Cell of interest centered in the field; bone marrow smear — 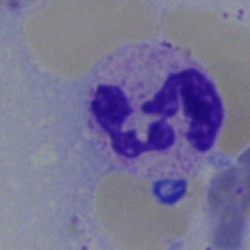Classification = polymorphonuclear neutrophil.